Bone marrow aspirate smear · MGG-stained:
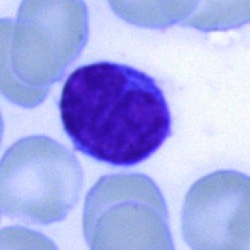 Q: Which cell type is shown here?
A: This is a lymphocyte.